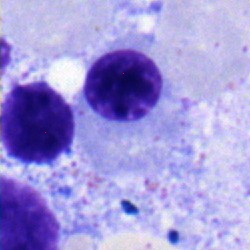

A nucleated red cell on a bone marrow smear.